Bone marrow aspirate smear: 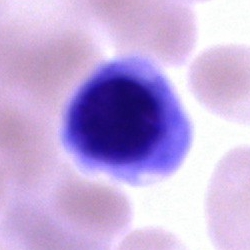

Morphology consistent with a nucleated red blood cell.